Bone marrow smear:
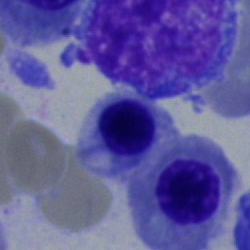

Morphology consistent with a normoblast.